Bone marrow smear: 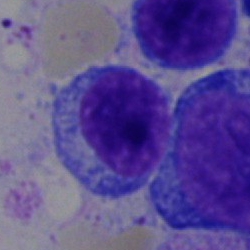 Specimen: bone marrow aspirate smear.
Cell: lymphocyte.